Bone marrow smear: 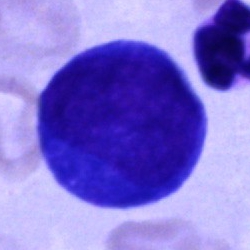 Q: What is shown here?
A: It is a blast.